Bone marrow smear
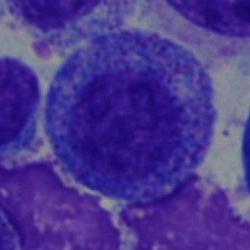
Specimen: bone marrow smear.
Cell: promyelocyte.
Lineage: myeloid.